Cell of interest centered in the field. Bone marrow smear: 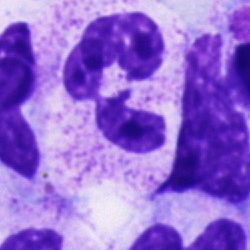Cell type — polymorphonuclear neutrophil.